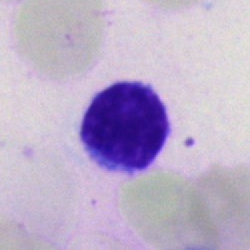Lymphocyte.